Bone marrow smear. 250×250 px
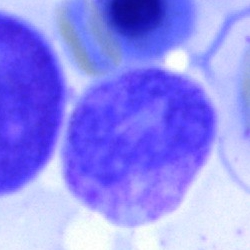

Specimen: bone marrow smear.
Classification: neutrophil (segmented).
Lineage: myeloid.